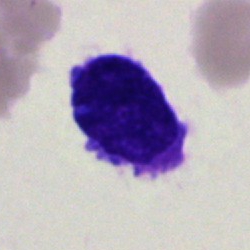

Specimen: bone marrow aspirate smear.
Cell type: blast cell.